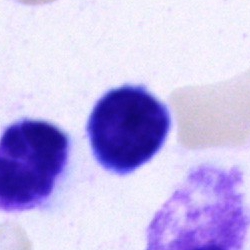Bone marrow aspirate smear, cell at the center — lymphocyte.